Bone marrow smear
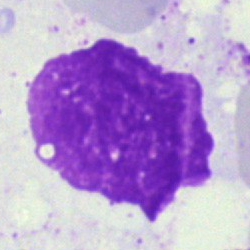Cell at the center identified as an artefact.